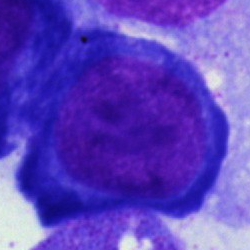

{"cell_type": "pronormoblast", "lineage": "erythroid"}